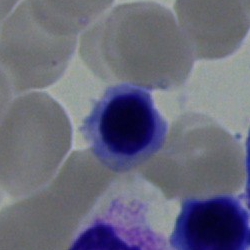 Showing a nucleated red cell.